250×250. Single-cell crop. Bone marrow smear:
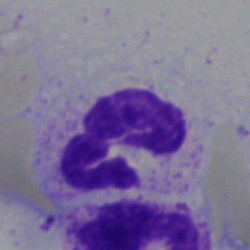 Q: What is the morphological classification of this cell?
A: This is a polymorphonuclear neutrophil.